250×250. Bone marrow aspirate smear
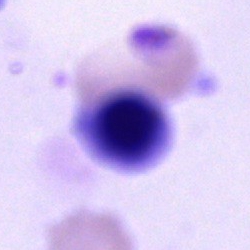

Morphological class = unidentifiable cell.